Cropped around one cell; bone marrow smear
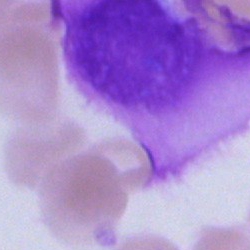 {"cell_type": "artifact"}